250×250. Cell of interest centered in the field. Bone marrow aspirate smear — 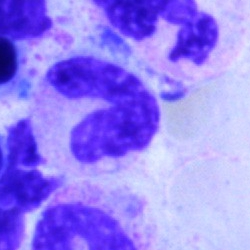

Cell type: stab cell.